Bone marrow aspirate smear; image size 250×250:
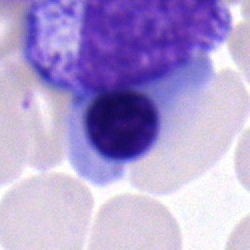
Showing a normoblast.